Bone marrow aspirate smear; May-Grünwald-Giemsa/Pappenheim stain.
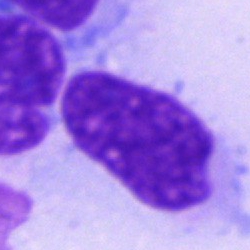

Classification: artifact.